Cell of interest centered in the field · bone marrow smear:
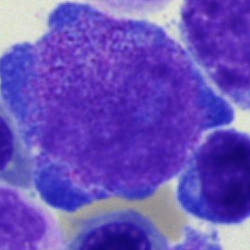This is a progranulocyte.